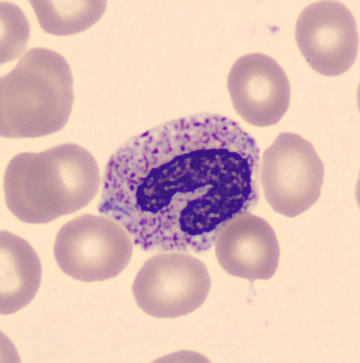
Peripheral blood smear. Imaged on a CellaVision DM96 analyser.

Morphological class = band-form neutrophil.